Bone marrow aspirate smear. 40× oil immersion. Image size 250×250 — 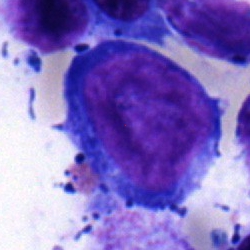Impression → proerythroblast.